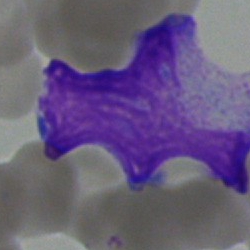
{"cell_type": "blast"}